Bone marrow aspirate smear. Single-cell crop
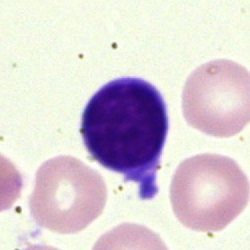 Lymphocyte.